250×250 px; bone marrow smear — 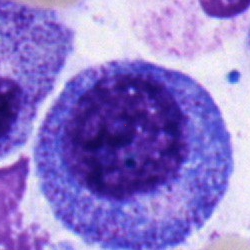

Showing a promyelocyte.